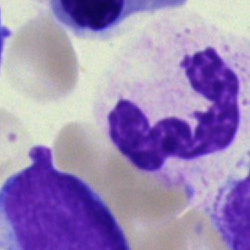 Cell at the center identified as a polymorphonuclear neutrophil.